Bone marrow aspirate smear:
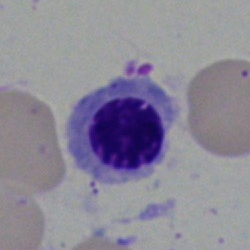
Specimen: bone marrow smear.
Classification: erythroblast.
Lineage: erythroid.